MGG-stained; bone marrow aspirate smear
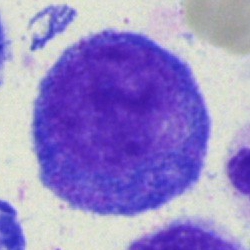

The cell shown is a progranulocyte.